Brightfield microscopy, 40× oil immersion. Bone marrow smear. 250×250 px:
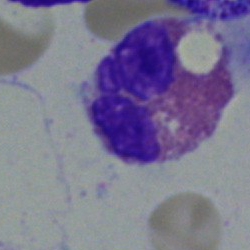 Morphology → eosinophilic granulocyte.